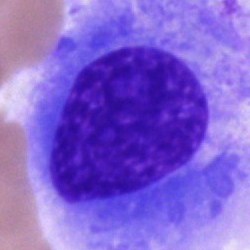

Specimen: bone marrow smear.
Cell: plasma cell.
Lineage: lymphoid.